Bone marrow aspirate smear
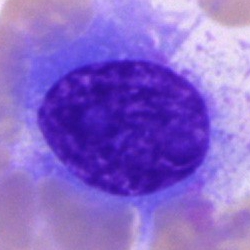
Cell: plasmacyte.